40× oil immersion · bone marrow aspirate smear · cell of interest centered in the field.
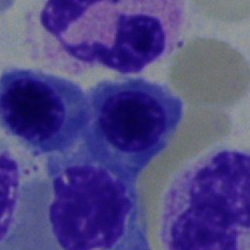
Cell type = normoblast.